250×250 px · bone marrow aspirate smear · brightfield microscopy, 40× oil immersion:
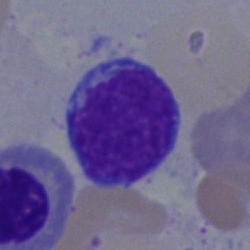 {"cell_type": "lymphocyte", "lineage": "lymphoid"}